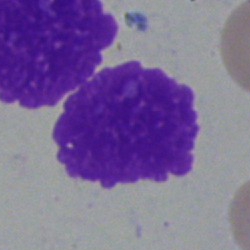
Q: What is shown here?
A: An artifact.